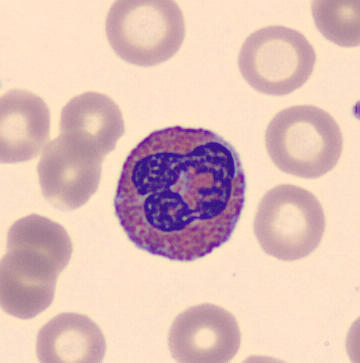
This is an eosinophil. Peripheral blood film.